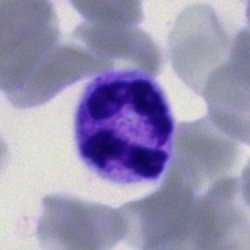 Specimen: bone marrow smear.
Cell type: neutrophil (segmented).
Lineage: myeloid.